Bone marrow smear; brightfield microscopy, 40× oil immersion: 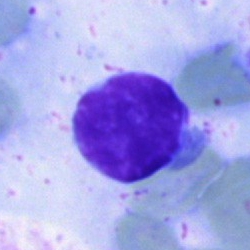
Specimen: bone marrow aspirate smear.
Classification: lymphocyte.